Bone marrow smear. Pappenheim-stained. Image size 250×250 — 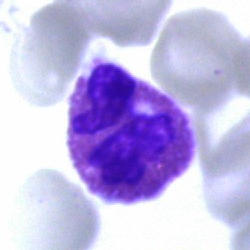Eosinophil.